Field centered on one cell; peripheral blood film: 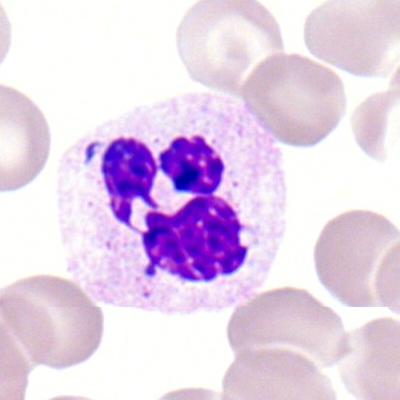 Neutrophil (segmented).